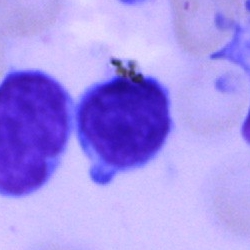
The cell shown is a lymphocyte.